Bone marrow smear. May-Grünwald-Giemsa/Pappenheim stain: 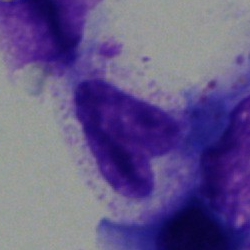Cell — metamyelocyte.